Bone marrow aspirate smear.
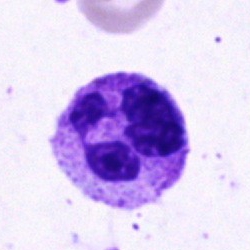

Impression — polymorphonuclear neutrophil.